Image size 250×250. Bone marrow aspirate smear: 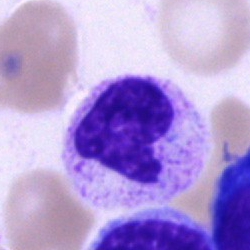Classification — neutrophil (segmented).